Bone marrow aspirate smear — 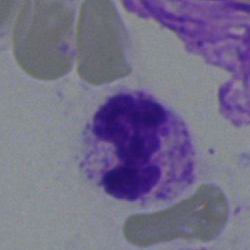

Q: Identify the cell.
A: Segmented neutrophil.